40× oil immersion; bone marrow aspirate smear; 250 by 250 pixels
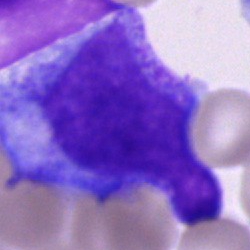 Classification = progranulocyte.